Bone marrow aspirate smear
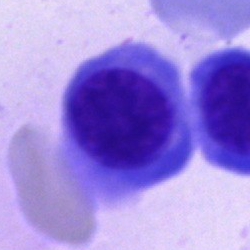
A plasma cell.